Bone marrow smear. Field centered on one cell:
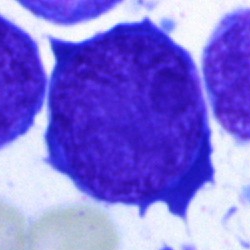 Morphology consistent with a blast cell.